Field centered on one cell · bone marrow smear.
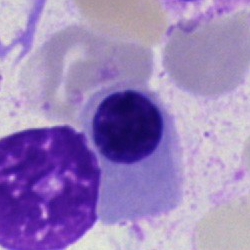{"cell_type": "nucleated red cell"}